May-Grünwald-Giemsa stain · bone marrow smear · brightfield microscopy, 40× oil immersion: 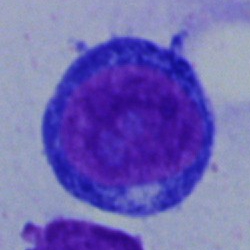Cell at the center identified as a proerythroblast.